Bone marrow smear:
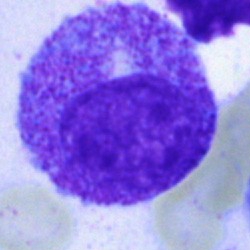 Cell — myelocyte.